250 by 250 pixels; 40× objective, oil immersion; bone marrow smear: 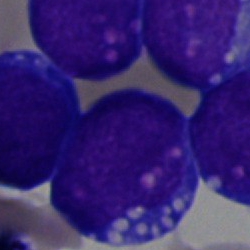Q: What is the morphological classification of this cell?
A: This is a blast.